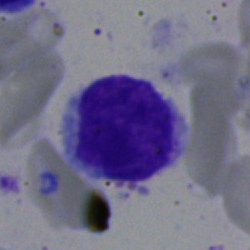

{"cell_type": "lymphocyte", "lineage": "lymphoid"}